100× oil immersion, 14.14 px/µm · peripheral blood film · Romanowsky-type stain.
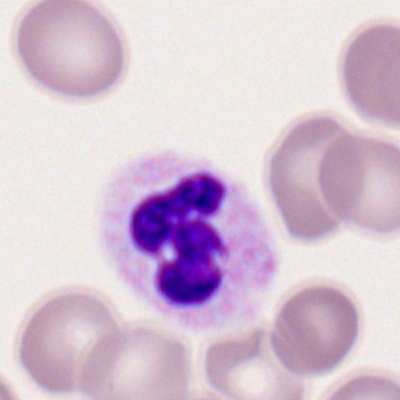 Q: Identify the cell.
A: Segmented neutrophil.